Bone marrow aspirate smear: 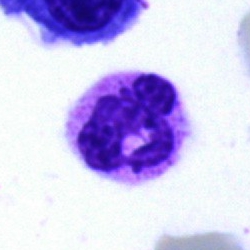
Morphology consistent with a segmented neutrophil.